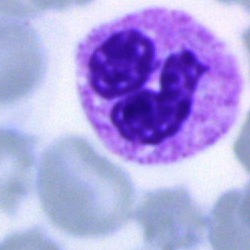 Q: Which cell type is shown here?
A: This is a polymorphonuclear neutrophil.